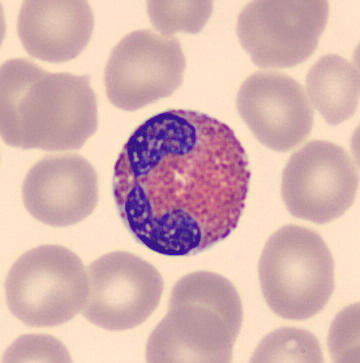 Eosinophilic granulocyte. Acquisition: Cropped around one cell · peripheral blood smear · 360×363 px.